Bone marrow smear:
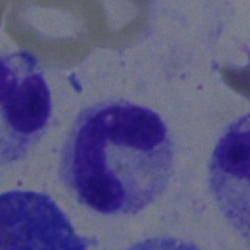 Cell type: polymorphonuclear neutrophil.